Image size 250×250 · bone marrow aspirate smear: 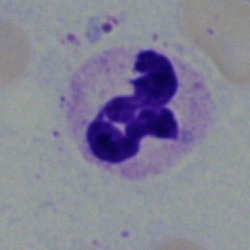
Impression → neutrophil (segmented).